Bone marrow smear.
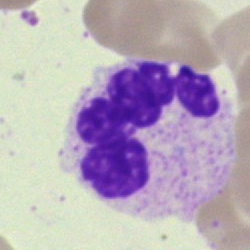

The classification is polymorphonuclear neutrophil.